Bone marrow smear · 40× objective, oil immersion — 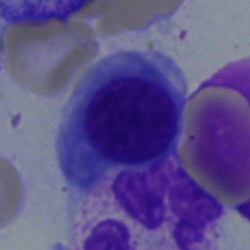Morphological class = normoblast.